Bone marrow aspirate smear. Image size 250×250.
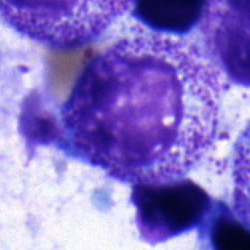 Morphology consistent with a myelocyte.